May-Grünwald-Giemsa/Pappenheim stain. Bone marrow smear
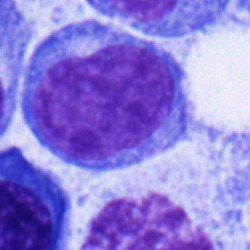

Q: What type of cell is this?
A: Blast.